Bone marrow aspirate smear.
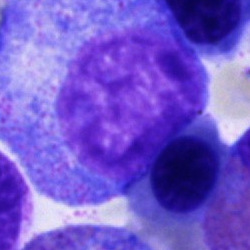Cell at the center identified as a promyelocyte.